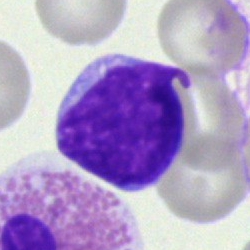 Q: Identify the cell.
A: Blast.